Brightfield microscopy, 40× oil immersion. Bone marrow aspirate smear.
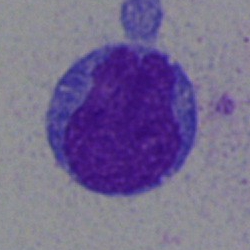Q: What cell is this?
A: It is a blast cell.